Bone marrow aspirate smear
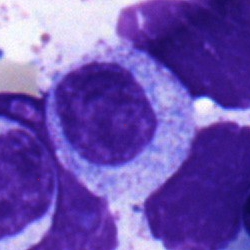Cell: myelocyte.